Bone marrow smear — 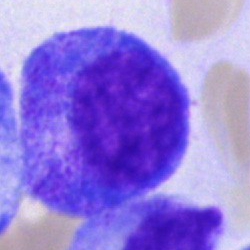Classification: progranulocyte.